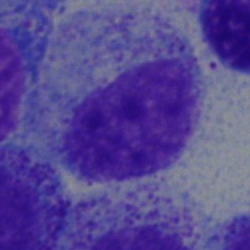A myelocyte.